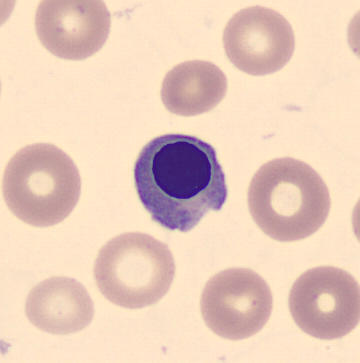 Morphological class — erythroblast.